Cell of interest centered in the field · bone marrow aspirate smear — 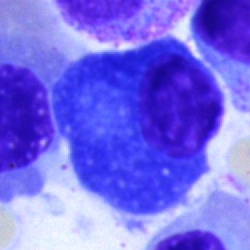Specimen: bone marrow aspirate smear.
Cell: plasmacyte.